Bone marrow aspirate smear.
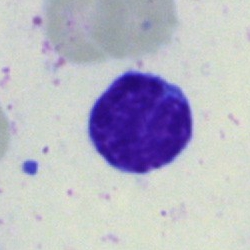
Q: Identify the cell.
A: It is a lymphocyte.